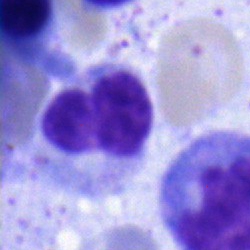 The cell type is band neutrophil.